Peripheral blood film.
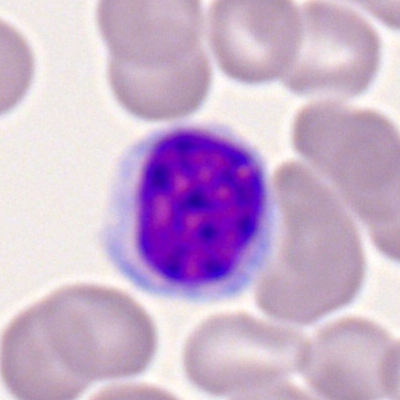

Cell type = lymphocyte.